May-Grünwald-Giemsa/Pappenheim stain. Bone marrow smear. Cell of interest centered in the field
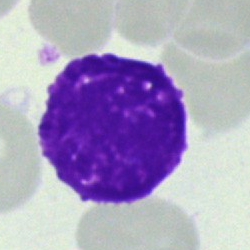

Artifact.